Bone marrow aspirate smear; 40× oil immersion: 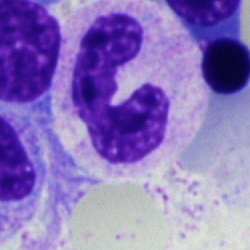

Cell type — band-form neutrophil.